Bone marrow smear; brightfield, 40× oil-immersion objective; image size 250×250 — 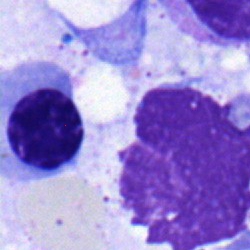Specimen: bone marrow aspirate smear.
Classification: erythroblast.
Lineage: erythroid.